Bone marrow smear.
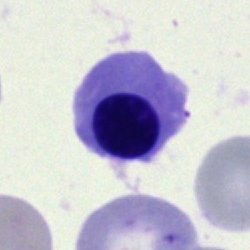

Q: What type of cell is this?
A: This is a nucleated red cell.